Cell of interest centered in the field; 40× oil immersion; bone marrow aspirate smear.
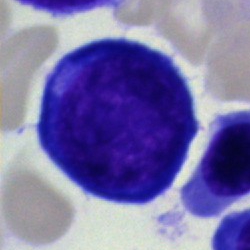Proerythroblast.